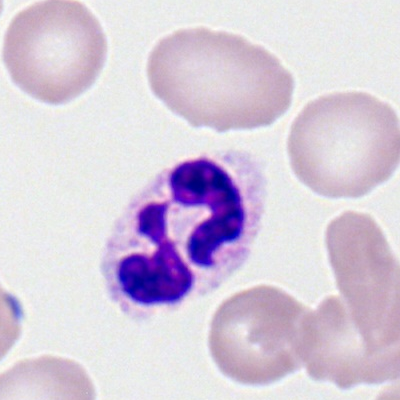

This is a polymorphonuclear neutrophil.